Bone marrow smear
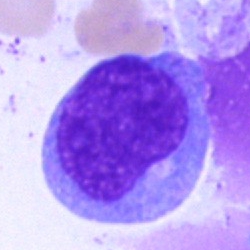 Impression → monocyte.